Bone marrow aspirate smear; 250×250:
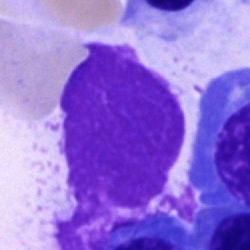

Q: What is shown here?
A: Artefact.